Bone marrow smear — 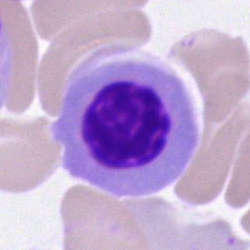
Specimen: bone marrow smear.
Classification: nucleated red cell.
Lineage: erythroid.